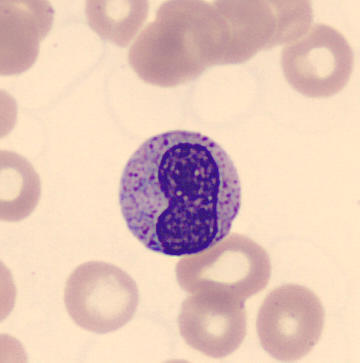

Q: Which cell type is shown here?
A: Metamyelocyte.
Peripheral blood film. CellaVision DM96.